Bone marrow smear. Brightfield, 40× oil-immersion objective: 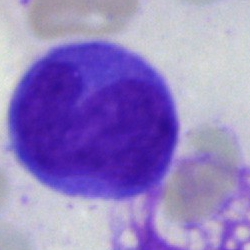Q: What is the morphological classification of this cell?
A: A monocyte.